40× objective, oil immersion · May-Grünwald-Giemsa/Pappenheim stain · bone marrow smear:
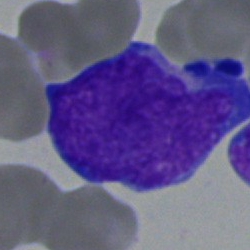

Cell type = blast.